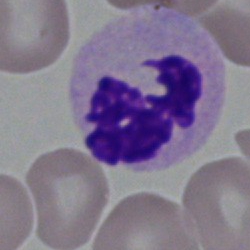Q: What type of cell is this?
A: Neutrophil (segmented).